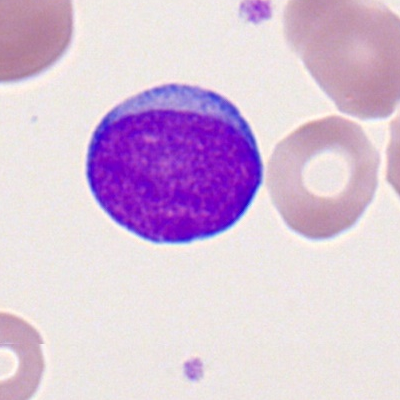

Peripheral blood film, cell at the center — myeloblast.